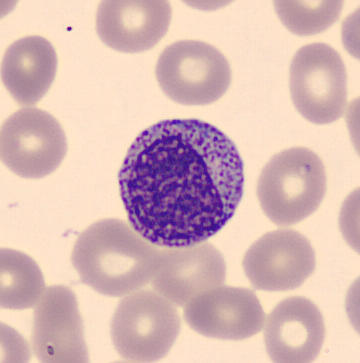Peripheral blood film.

The cell shown is a myelocyte.